40× objective, oil immersion. Bone marrow smear:
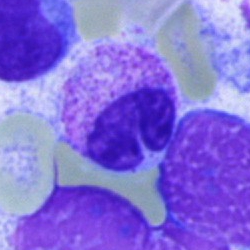This is a segmented neutrophil.